Cropped around one cell. Bone marrow aspirate smear.
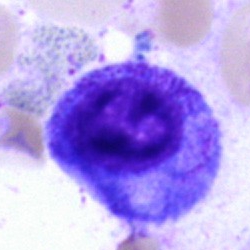

Specimen: bone marrow smear.
Cell type: progranulocyte.
Lineage: myeloid.